Bone marrow smear
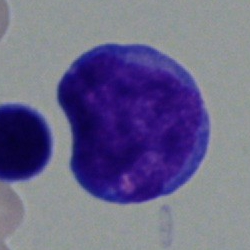This is a blast.